Image size 250×250. Bone marrow smear. Pappenheim-stained:
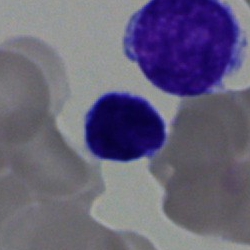

Q: What is shown here?
A: This is a lymphocyte.